Bone marrow aspirate smear
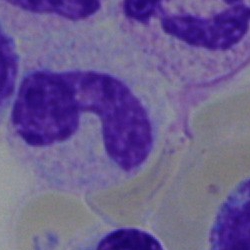 The cell shown is a band-form neutrophil.